Peripheral blood smear.
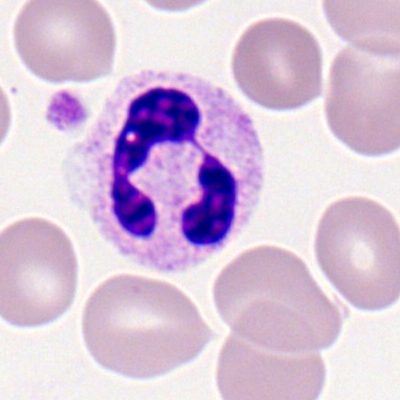
Morphological class = segmented neutrophil.